Bone marrow smear:
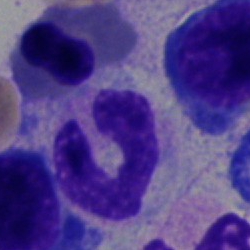Cell type — band neutrophil.